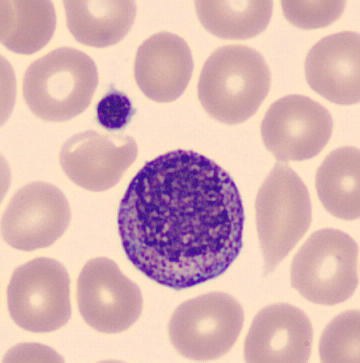
CellaVision DM96 digital cell image; peripheral blood smear.

Morphology consistent with a myelocyte.